Image size 250×250 · brightfield microscopy, 40× oil immersion · bone marrow aspirate smear
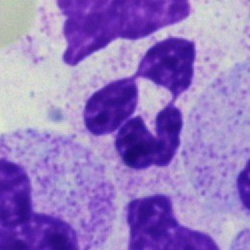

Cell type: neutrophil (segmented).